Bone marrow aspirate smear. Cell of interest centered in the field: 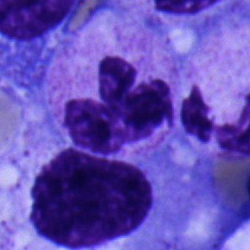Neutrophil (segmented).